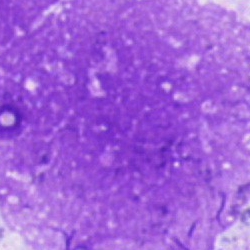
Morphology — artefact.